Bone marrow aspirate smear: 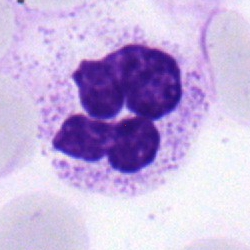
Morphology → segmented neutrophil.